Image size 250×250. Bone marrow smear.
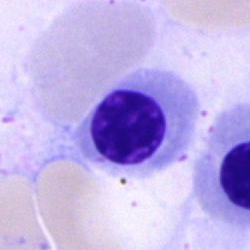 Classification: nucleated red blood cell.